Bone marrow smear; MGG-stained; 250×250 — 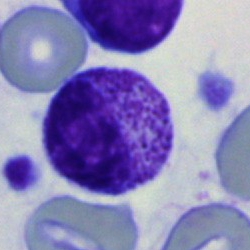
This is a myelocyte.